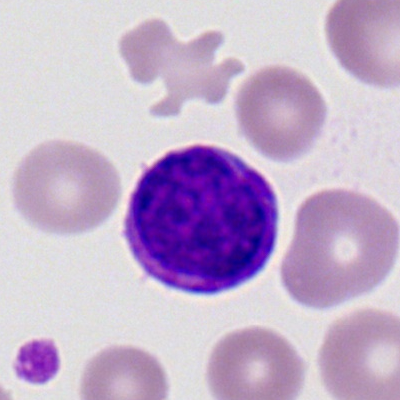

Morphology → typical lymphocyte.